Image size 250×250; cropped around one cell; bone marrow smear: 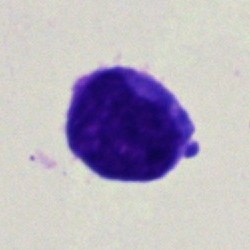

The classification is blast cell.